Bone marrow aspirate smear · Pappenheim-stained.
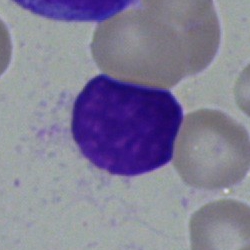 This is an artefact.